Bone marrow aspirate smear · 250×250 px.
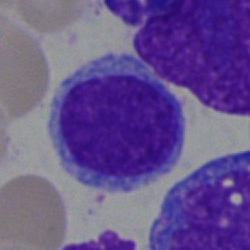
Classification — lymphocyte.